Bone marrow smear; 250×250: 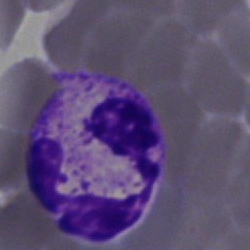
Morphology consistent with a polymorphonuclear neutrophil.